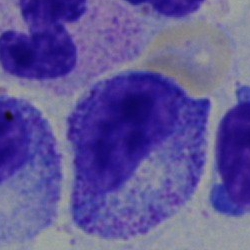

Myelocyte.